Bone marrow aspirate smear; MGG-stained; 250 by 250 pixels.
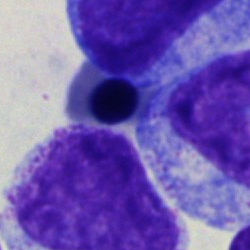

{"cell_type": "nucleated red blood cell"}